Bone marrow aspirate smear. 250×250 px: 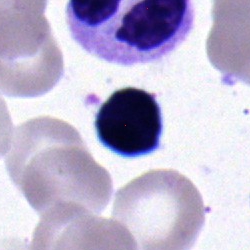 Q: What cell is this?
A: This is a lymphocyte.